Bone marrow smear: 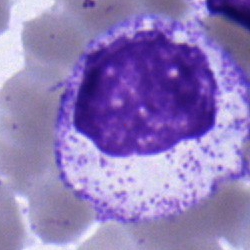 Classification — myelocyte.